Bone marrow smear. Image size 250×250: 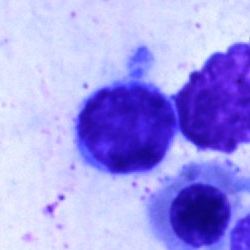
This is a lymphocyte.